40× oil immersion · bone marrow aspirate smear · May-Grünwald-Giemsa stain.
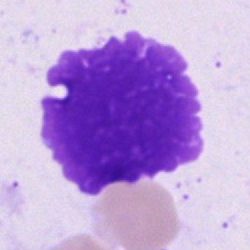
Cell at the center identified as an artefact.